Bone marrow smear · image size 250×250 · cell of interest centered in the field.
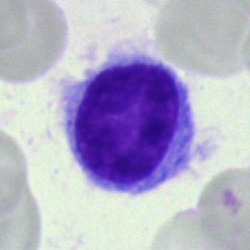

Hairy cell.